Bone marrow aspirate smear. Field centered on one cell:
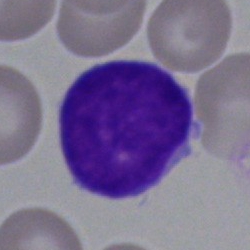 Q: What cell is this?
A: A blast.